Bone marrow aspirate smear — 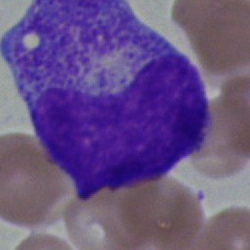Cell — metamyelocyte.